40× oil immersion. Bone marrow smear
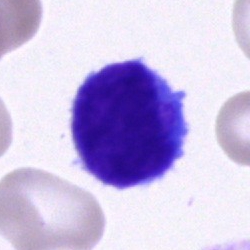This is a lymphocyte.